Bone marrow aspirate smear
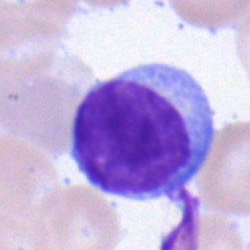Q: What cell is this?
A: It is a lymphocyte.